Bone marrow smear: 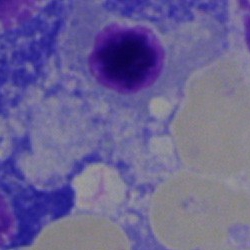

Specimen: bone marrow smear.
Morphological class: nucleated red cell.
Lineage: erythroid.